Brightfield, 40× oil-immersion objective; bone marrow aspirate smear: 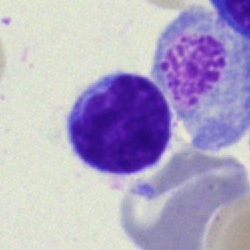

This is a lymphocyte.